Bone marrow smear · brightfield, 40× oil-immersion objective:
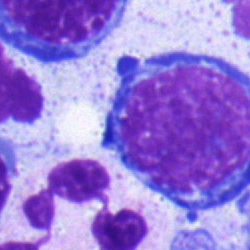

Morphology → normoblast.